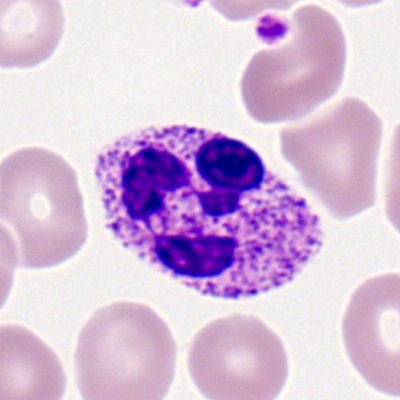Cell type: polymorphonuclear neutrophil.